Field centered on one cell; bone marrow smear — 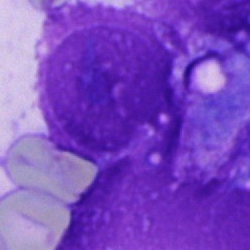

Q: Which cell type is shown here?
A: An other cell type.